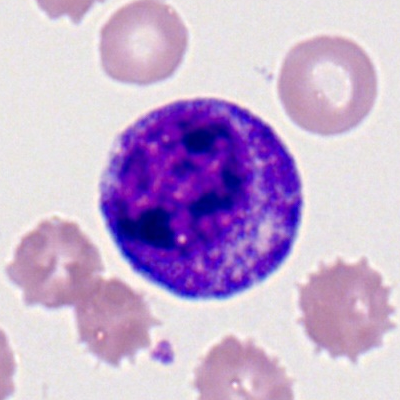Single-cell crop from a peripheral blood smear: progranulocyte.